Peripheral blood smear · 100× oil immersion, 14.14 px/µm.
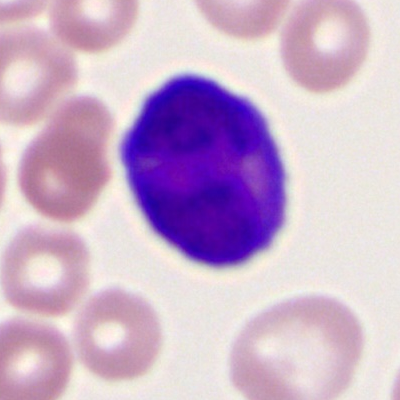
Impression — myeloblast.